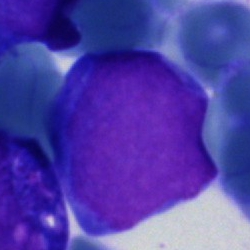
The cell is blast.